250 by 250 pixels; bone marrow smear — 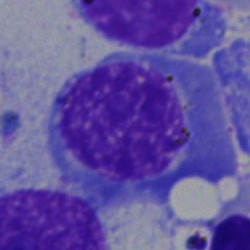
Cell: nucleated red blood cell.